Bone marrow smear. Single-cell crop. Brightfield, 40× oil-immersion objective: 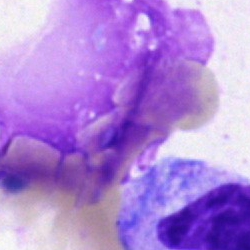

Impression — artefact.